Bone marrow aspirate smear — 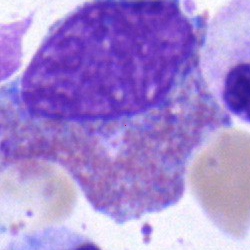Cell type — eosinophilic granulocyte.